Bone marrow smear · MGG-stained · field centered on one cell — 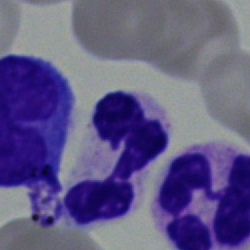

Polymorphonuclear neutrophil.